Field centered on one cell · May-Grünwald-Giemsa/Pappenheim stain · bone marrow aspirate smear — 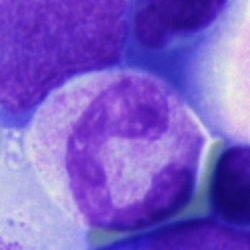
Showing a segmented neutrophil.